May-Grünwald-Giemsa/Pappenheim stain; bone marrow aspirate smear: 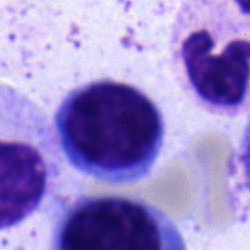
Specimen: bone marrow aspirate smear.
Classification: lymphocyte.
Lineage: lymphoid.